Peripheral blood film; 400 by 400 pixels: 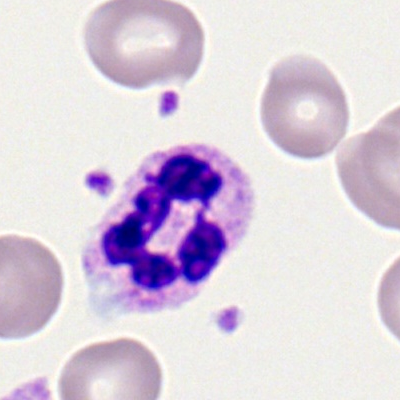
The cell type is neutrophil (segmented).